Bone marrow aspirate smear. May-Grünwald-Giemsa/Pappenheim stain
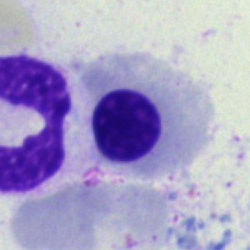
Nucleated red cell.